Bone marrow smear.
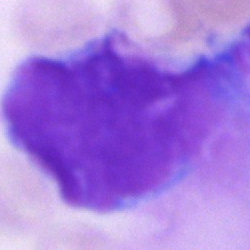
Q: What is shown here?
A: It is an artefact.